Pappenheim-stained. Bone marrow aspirate smear. Cell of interest centered in the field — 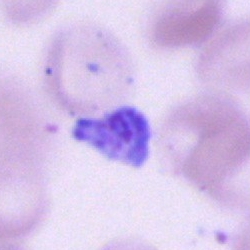 Q: What is shown here?
A: It is an artefact.